Peripheral blood film: 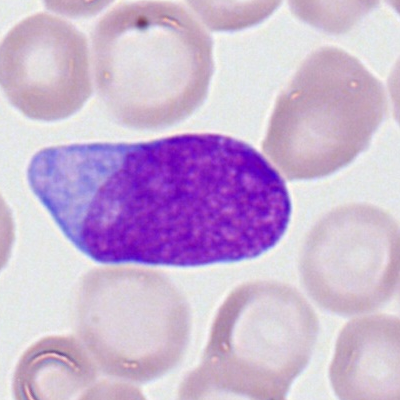 The cell type is myeloblast.